Bone marrow smear.
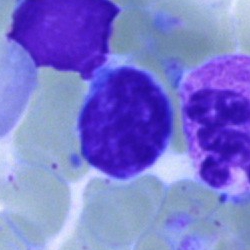Morphological class — lymphocyte.